Bone marrow smear; 40× oil immersion; 250×250.
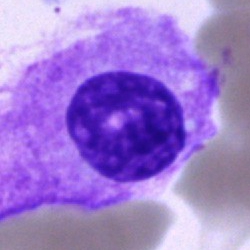
Morphology → plasma cell.